MGG-stained · bone marrow aspirate smear
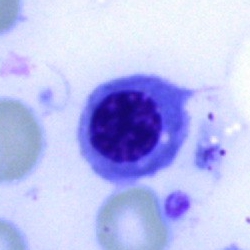This is a nucleated red blood cell.